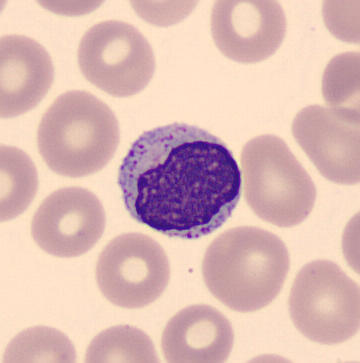Peripheral blood smear · MGG stain · cropped around one cell.

A lymphocyte.